Bone marrow smear — 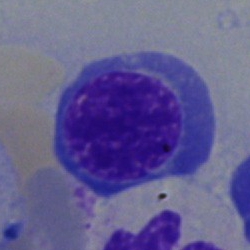
Impression — nucleated red blood cell.